Field centered on one cell. MGG-stained. Bone marrow smear:
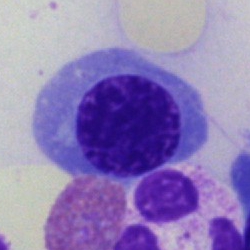 Erythroblast.